Bone marrow aspirate smear; 40× objective, oil immersion — 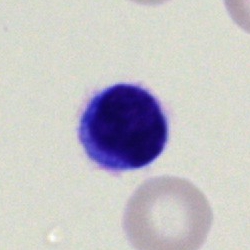

Classification — lymphocyte.